Bone marrow aspirate smear. Image size 250×250:
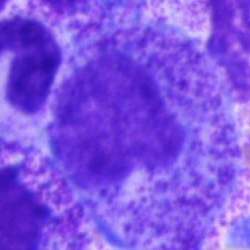 Morphology consistent with a progranulocyte.